Bone marrow smear:
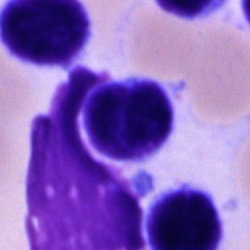Morphology → lymphocyte.